Bone marrow smear — 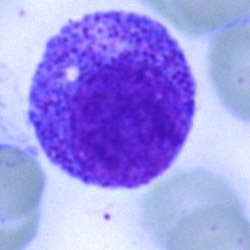 The cell shown is a progranulocyte.